Bone marrow aspirate smear — 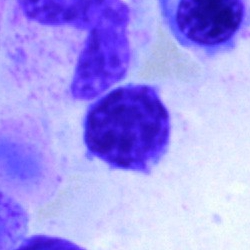A lymphocyte.